Pappenheim-stained · bone marrow aspirate smear
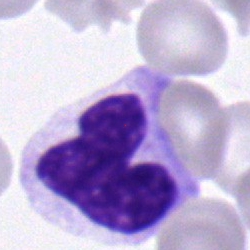

Showing a stab cell.